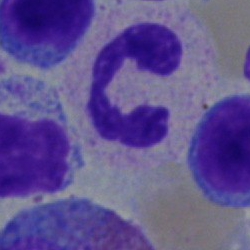Cell at the center identified as a neutrophil (segmented).